Peripheral blood smear · 400×400: 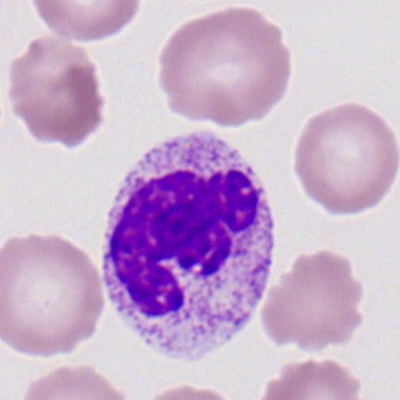 Q: What cell is this?
A: It is a segmented neutrophil.